Single-cell crop; 250 by 250 pixels; bone marrow aspirate smear.
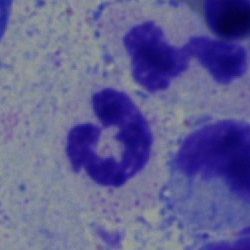

Segmented neutrophil.